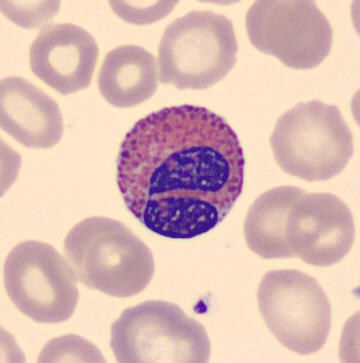 CellaVision DM96. MGG-stained.
Specimen: peripheral blood film.
Cell: eosinophil.